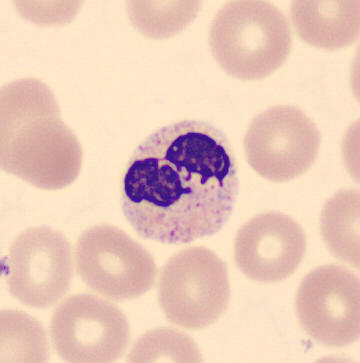

The cell shown is a neutrophil (segmented).

Peripheral blood film. 360×363.